Bone marrow smear. Pappenheim-stained:
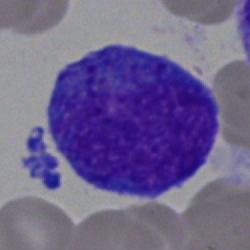
The cell type is promyelocyte.